Bone marrow aspirate smear:
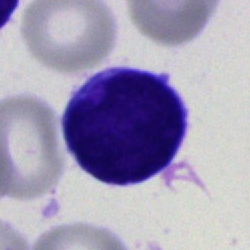

Classification: blast cell.